Bone marrow smear
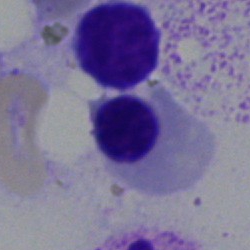

Classification: normoblast.